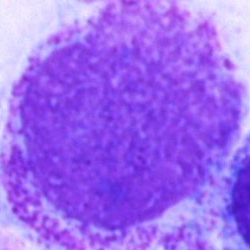 Bone marrow aspirate smear, cell at the center — artefact.